Bone marrow smear
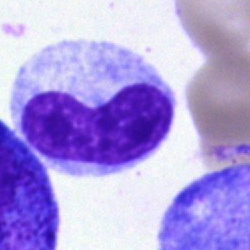Morphological class = stab cell.